Bone marrow smear — 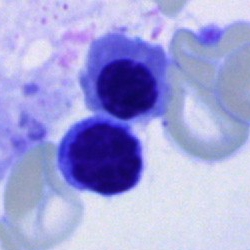
Q: What is shown here?
A: A nucleated red blood cell.